Romanowsky-stained; 100× oil immersion; peripheral blood film.
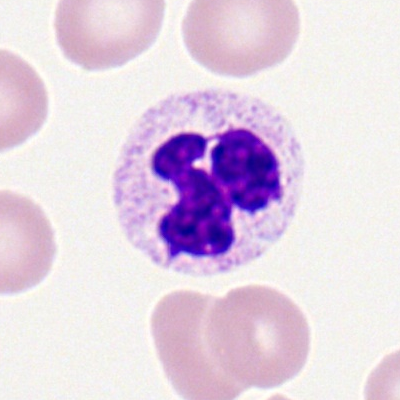

Morphology consistent with a segmented neutrophil.